Single-cell crop. Peripheral blood film. Romanowsky-stained: 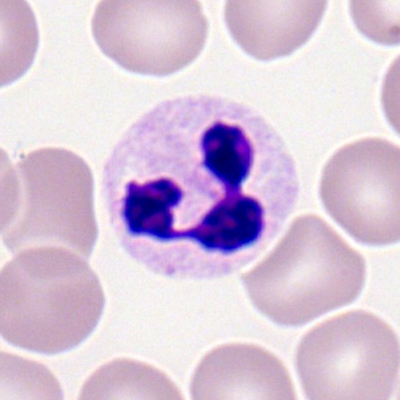
Morphology → polymorphonuclear neutrophil.